Peripheral blood film — 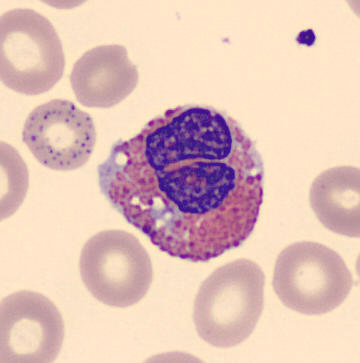Q: What type of cell is this?
A: An eosinophilic granulocyte.